Bone marrow smear
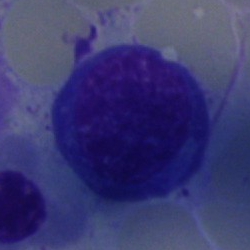

Classification — artifact.